Bone marrow smear. Pappenheim-stained
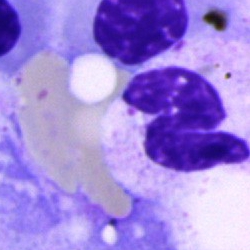
Specimen: bone marrow smear.
Cell: stab cell.
Lineage: myeloid.